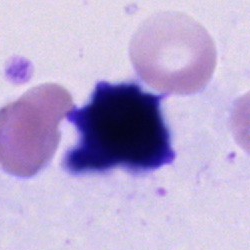
Specimen: bone marrow aspirate smear.
Cell type: unidentifiable cell.